Peripheral blood smear
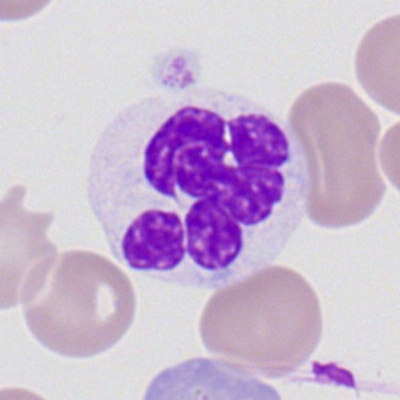Specimen: peripheral blood smear.
Cell type: neutrophil (segmented).
Lineage: myeloid.